Bone marrow smear.
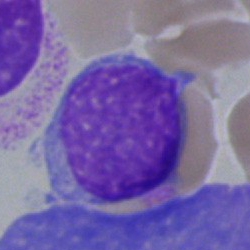 Classification: lymphocyte.